Bone marrow smear — 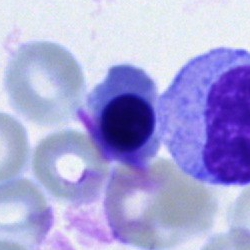

Specimen: bone marrow smear.
Cell type: normoblast.
Lineage: erythroid.